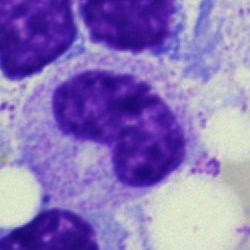
This is a stab cell.